40× oil immersion; bone marrow aspirate smear; Pappenheim-stained:
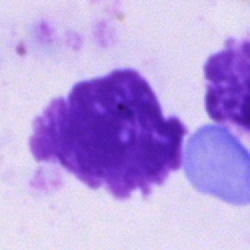
This is an artefact.